Bone marrow aspirate smear — 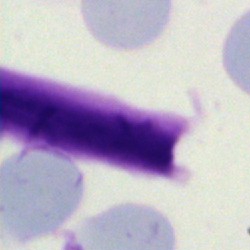

Showing an artefact.